Peripheral blood smear · field centered on one cell.
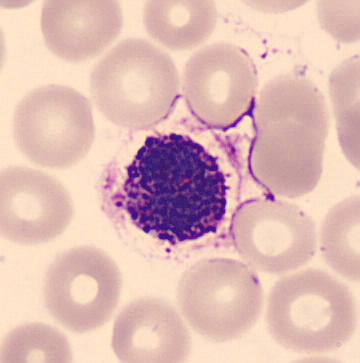

Specimen: peripheral blood smear.
Classification: basophil.